Bone marrow smear — 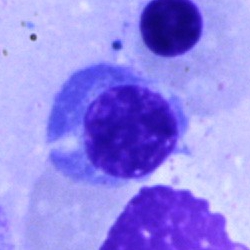

A normoblast.